Bone marrow smear:
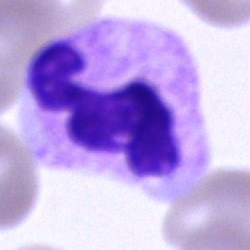

Classification = polymorphonuclear neutrophil.